Bone marrow smear. 250×250 px:
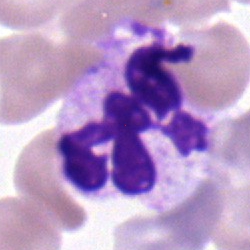Morphological class — segmented neutrophil.